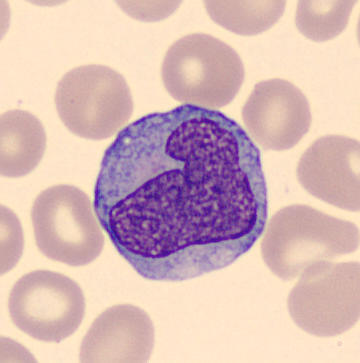

Morphology → monocyte.